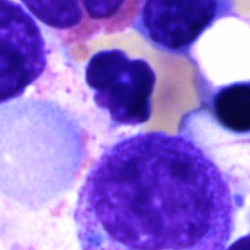 Morphology — artefact.